Peripheral blood film
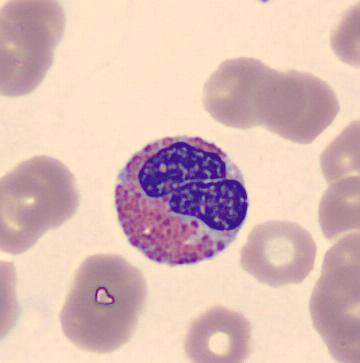

Identified as an eosinophilic granulocyte.